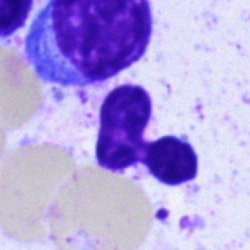 Q: Identify the cell.
A: Polymorphonuclear neutrophil.